40× objective, oil immersion · 250×250 px · bone marrow smear
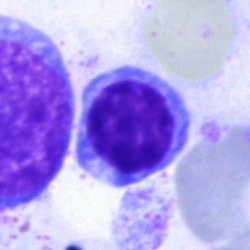Classification = lymphocyte.